Brightfield microscopy, 40× oil immersion. Bone marrow aspirate smear. Single-cell crop: 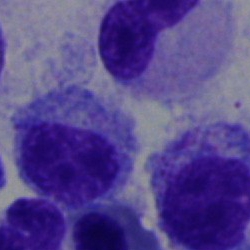 Q: What is shown here?
A: This is a lymphocyte.